Bone marrow aspirate smear. 250×250 px:
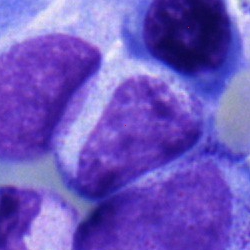 Showing a myelocyte.